Bone marrow smear; 40× objective, oil immersion:
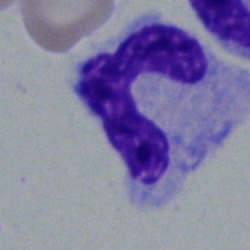
Impression — band neutrophil.